May-Grünwald-Giemsa stain. Bone marrow aspirate smear. 40× oil immersion.
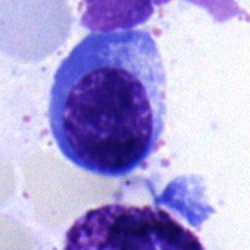 Normoblast.